Bone marrow aspirate smear; May-Grünwald-Giemsa/Pappenheim stain — 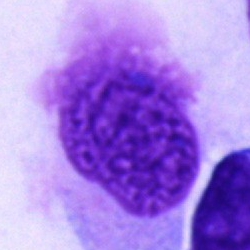
This is an artifact.